Bone marrow smear. May-Grünwald-Giemsa stain.
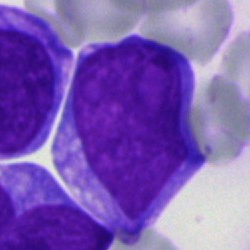

Blast.